40× objective, oil immersion. Field centered on one cell. Bone marrow aspirate smear
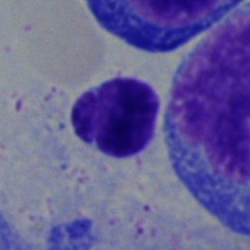
Lymphocyte.